Bone marrow aspirate smear.
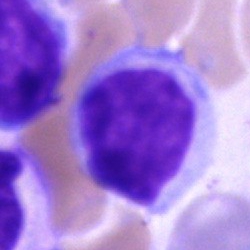
Q: What cell is this?
A: A lymphocyte.